Bone marrow aspirate smear:
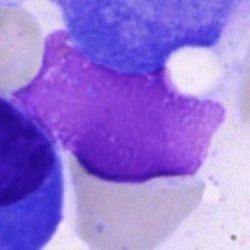 Morphological class = artefact.